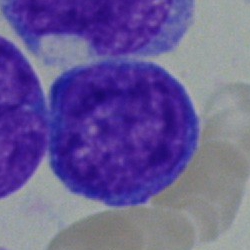Impression → blast.